250×250 px · bone marrow aspirate smear · Pappenheim-stained:
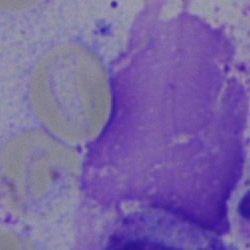
Cell — artefact.